May-Grünwald-Giemsa/Pappenheim stain; 250 by 250 pixels; bone marrow smear:
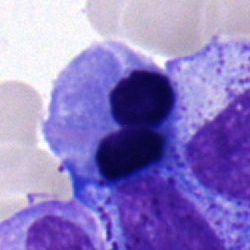
Showing a normoblast.